Bone marrow smear. Brightfield microscopy, 40× oil immersion.
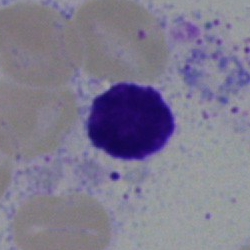
The morphological class is lymphocyte.